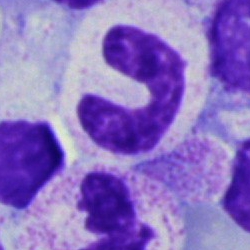Morphological class = band-form neutrophil.